Bone marrow aspirate smear: 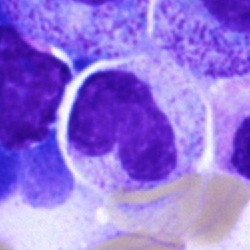

Morphology — band-form neutrophil.